MGG-stained. Bone marrow aspirate smear
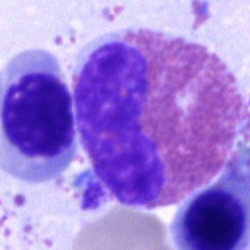Cell type = eosinophilic granulocyte.